Cropped around one cell · bone marrow smear — 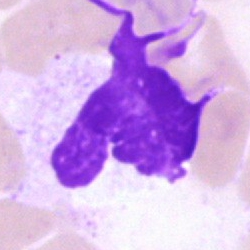
Impression — artifact.